Bone marrow aspirate smear: 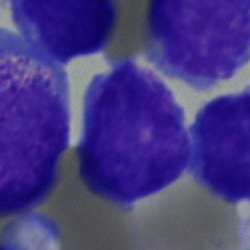Cell at the center identified as a blast.